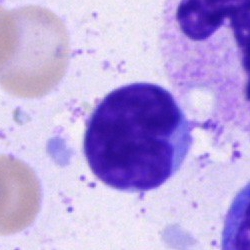 The cell shown is a lymphocyte.